Bone marrow aspirate smear; single-cell crop
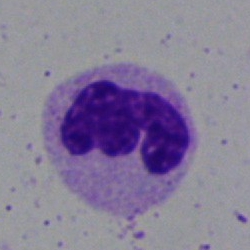Impression — polymorphonuclear neutrophil.